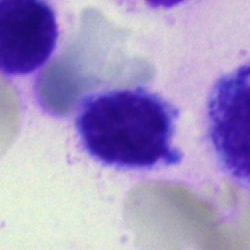Showing a lymphocyte.